Bone marrow aspirate smear — 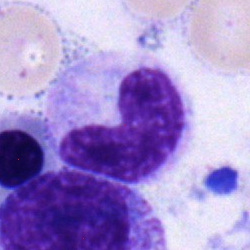

Impression — neutrophil (band).